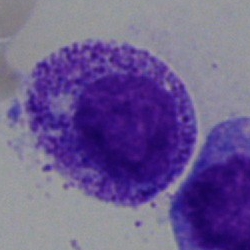 Q: What is shown here?
A: This is a myelocyte.